Bone marrow aspirate smear — 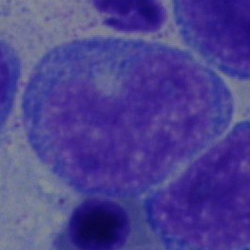This is a blast.